Bone marrow aspirate smear
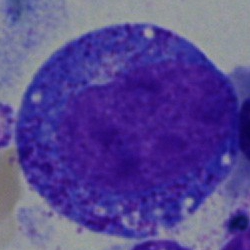

Morphology → progranulocyte.